Bone marrow smear:
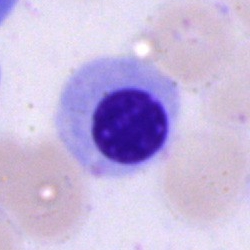 This is an erythroblast.